Bone marrow aspirate smear:
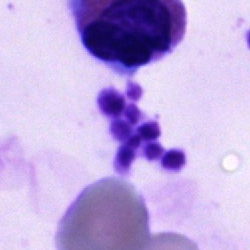Q: What cell is this?
A: An unidentifiable cell.